Bone marrow smear. Cell of interest centered in the field. MGG-stained
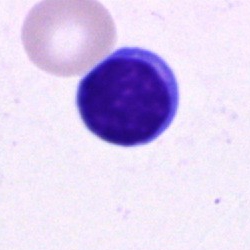
Q: Identify the cell.
A: This is a lymphocyte.